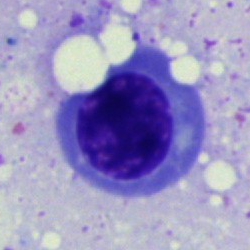
Specimen: bone marrow smear.
Cell type: normoblast.